Bone marrow aspirate smear · brightfield, 40× oil-immersion objective — 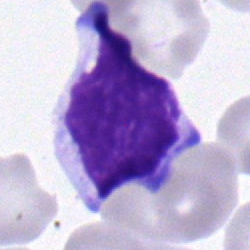Impression — lymphocyte.